Brightfield microscopy, 40× oil immersion · bone marrow smear · 250×250 px
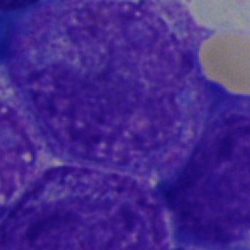 The morphological class is promyelocyte.